Bone marrow aspirate smear:
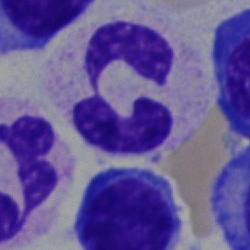 Cell — polymorphonuclear neutrophil.